Bone marrow aspirate smear: 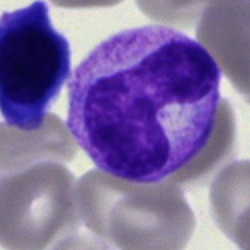

Showing a neutrophil (band).